250 by 250 pixels · bone marrow aspirate smear.
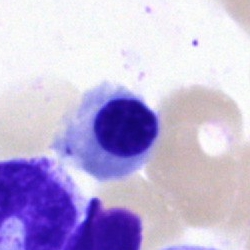

Cell = erythroblast.